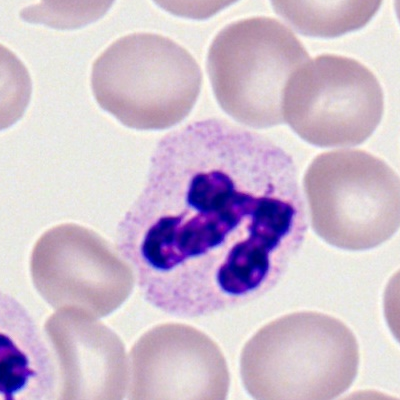 A segmented neutrophil.